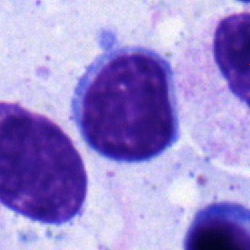
Lymphocyte.